Bone marrow smear. Brightfield microscopy, 40× oil immersion
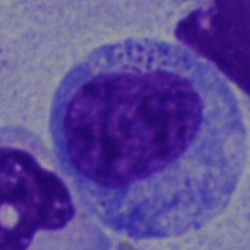 Promyelocyte.